Bone marrow aspirate smear: 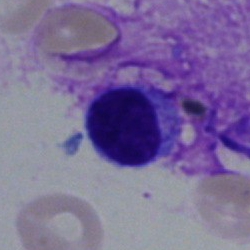 Q: What is the morphological classification of this cell?
A: A lymphocyte.